Bone marrow smear:
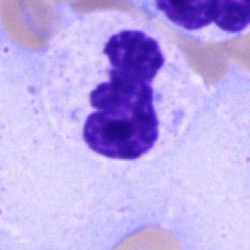The morphological class is neutrophil (segmented).